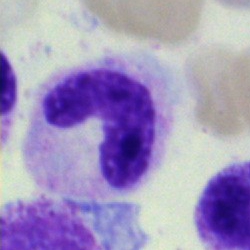Q: Identify the cell.
A: A stab cell.